Bone marrow smear.
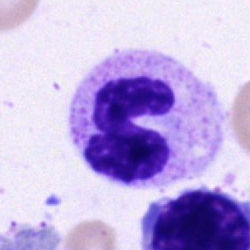 The cell type is neutrophil (segmented).